Field centered on one cell. Bone marrow aspirate smear: 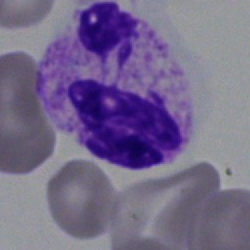
Specimen: bone marrow aspirate smear.
Cell: segmented neutrophil.
Lineage: myeloid.